Peripheral blood film — 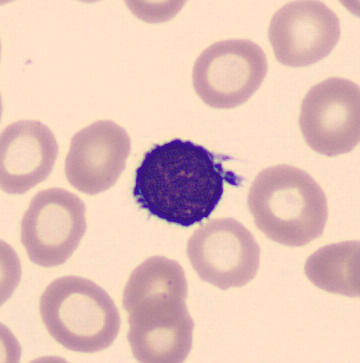A lymphocyte.